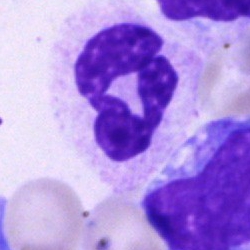
Q: Which cell type is shown here?
A: This is a segmented neutrophil.